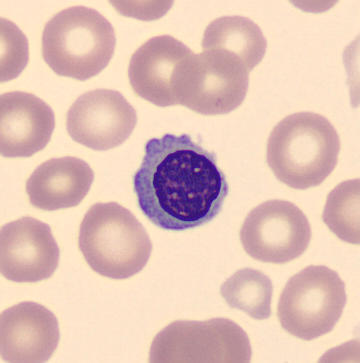

Cell at the center identified as an erythroblast.